Bone marrow smear:
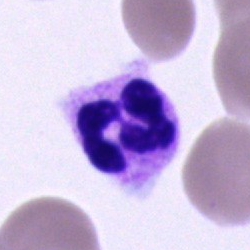
Cell = polymorphonuclear neutrophil.